Cropped around one cell · bone marrow aspirate smear · MGG-stained:
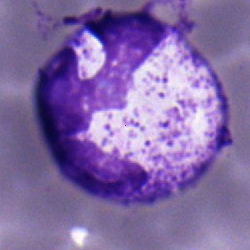
The cell type is segmented neutrophil.